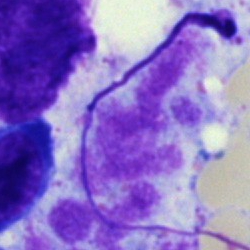 Impression → artefact.